MGG-stained · brightfield microscopy, 40× oil immersion · bone marrow smear — 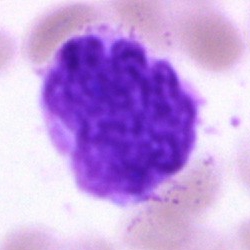
Q: What is shown here?
A: This is an artefact.